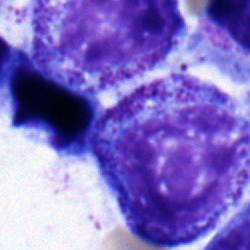Specimen: bone marrow aspirate smear.
Morphological class: myelocyte.
Lineage: myeloid.